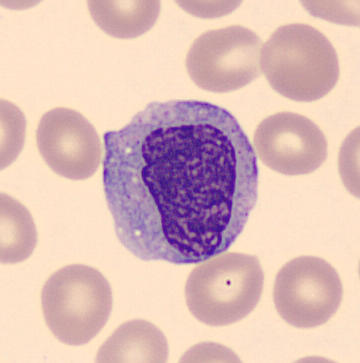
Peripheral blood film. Morphology → monocyte.